Bone marrow smear — 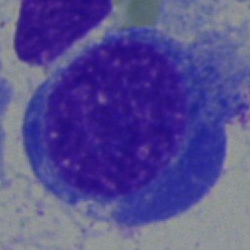
A plasma cell.